Bone marrow aspirate smear — 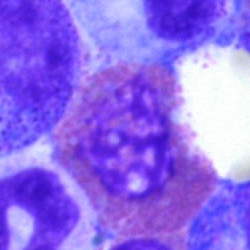 Eosinophilic granulocyte.